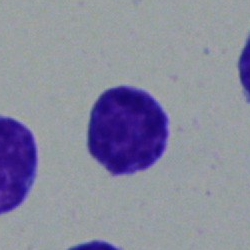 Q: What cell is this?
A: It is a lymphocyte.